Peripheral blood smear · 100× oil immersion · 400 by 400 pixels:
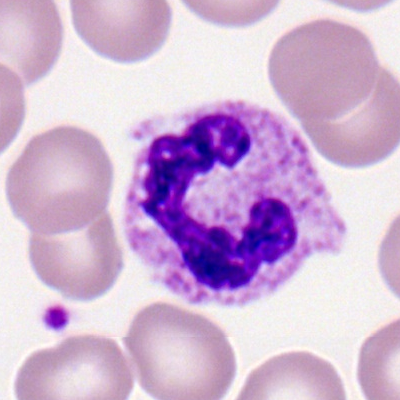Cell at the center identified as a segmented neutrophil.